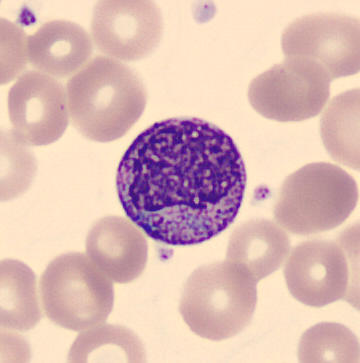Morphology → myelocyte.